Bone marrow smear:
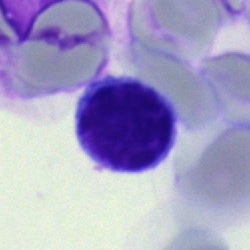{"cell_type": "lymphocyte"}